Pappenheim-stained. Bone marrow smear.
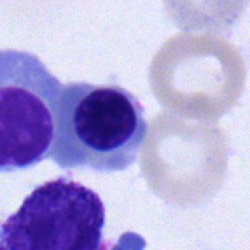
{"cell_type": "nucleated red cell", "lineage": "erythroid"}